Bone marrow aspirate smear: 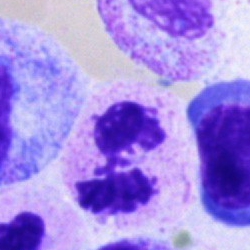
Q: What is the morphological classification of this cell?
A: This is a polymorphonuclear neutrophil.